Bone marrow aspirate smear: 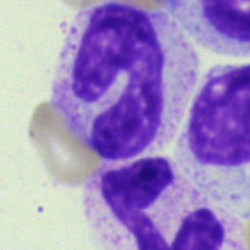 Morphology consistent with a band neutrophil.